Bone marrow aspirate smear. Brightfield, 40× oil-immersion objective:
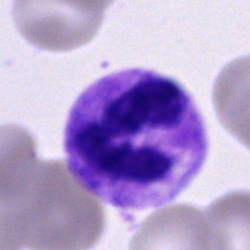

Morphology — segmented neutrophil.